Bone marrow aspirate smear — 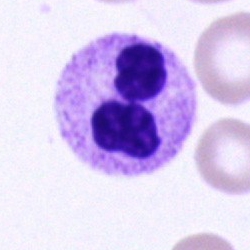Impression — neutrophil (segmented).